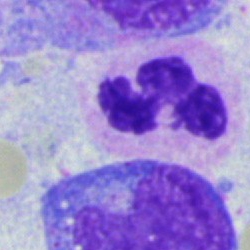 Morphology — polymorphonuclear neutrophil.